Bone marrow smear · cropped around one cell · MGG-stained: 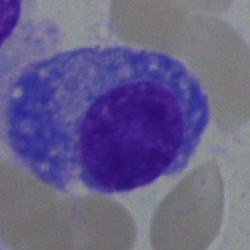Cell: plasmacyte.